Peripheral blood smear
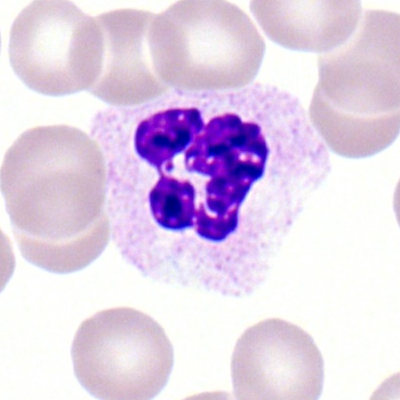
Neutrophil (segmented).